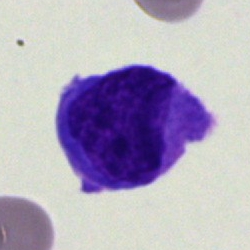Cell — lymphocyte.